Bone marrow aspirate smear.
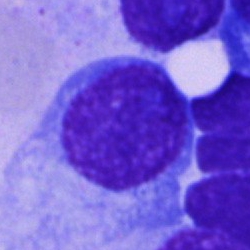 The cell shown is a plasmacyte.